Bone marrow smear: 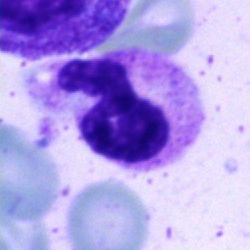 The cell shown is a segmented neutrophil.